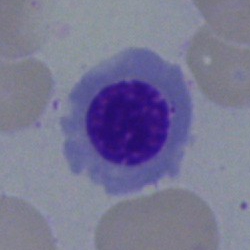
{"cell_type": "erythroblast"}